Peripheral blood film. Romanowsky stain — 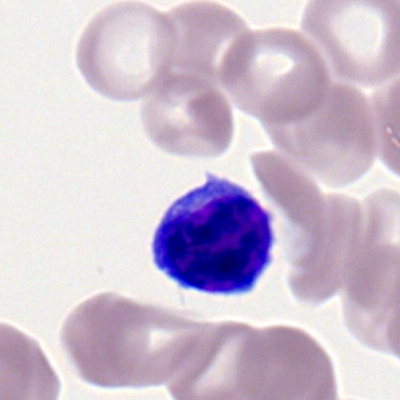Specimen: peripheral blood film.
Cell type: lymphocyte.